Brightfield, 40× oil-immersion objective. 250×250 px. Bone marrow aspirate smear: 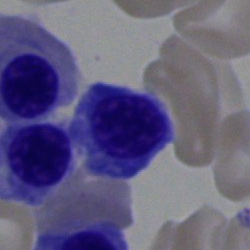

Specimen: bone marrow aspirate smear.
Classification: nucleated red cell.